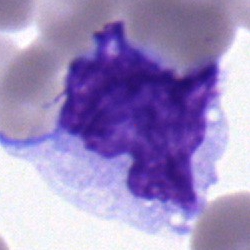 Morphology — monocyte.